Bone marrow smear: 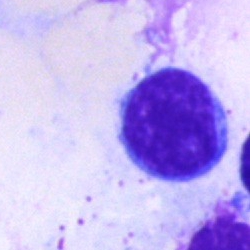
Morphology consistent with a lymphocyte.